Peripheral blood film — 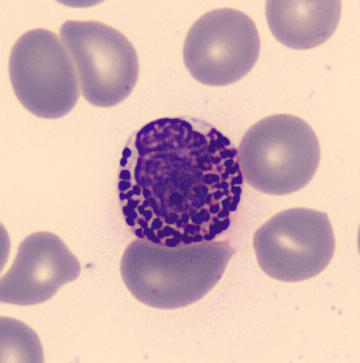
Q: Which cell type is shown here?
A: A basophil.